40× oil immersion · MGG-stained · bone marrow aspirate smear
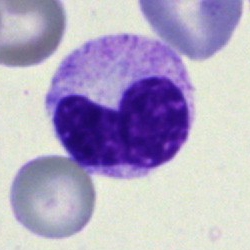
Band neutrophil.